Peripheral blood smear
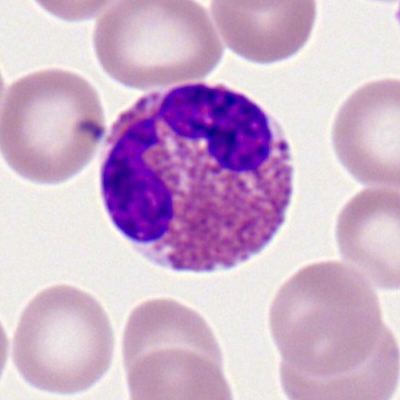Cell at the center identified as an eosinophil.